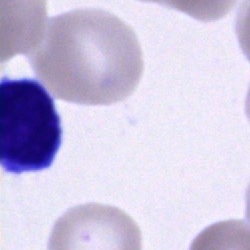

A lymphocyte.